Bone marrow smear
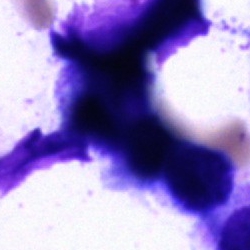Q: What is shown here?
A: Artifact.